Peripheral blood film
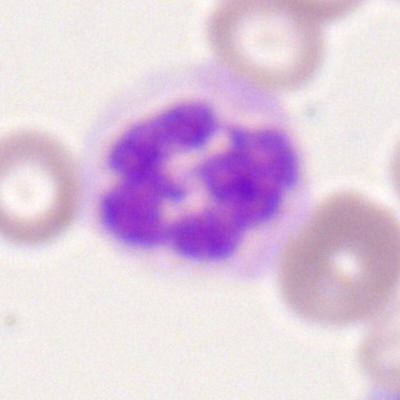Impression → segmented neutrophil.